Peripheral blood film — 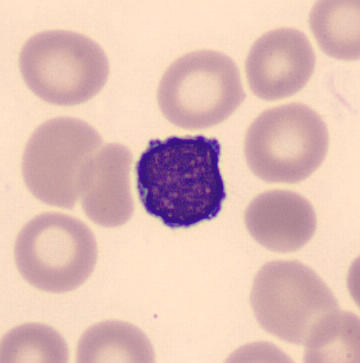
The cell shown is a lymphocyte.